Bone marrow aspirate smear: 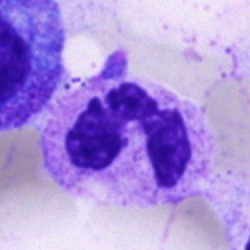 Q: Identify the cell.
A: This is a segmented neutrophil.